Bone marrow smear:
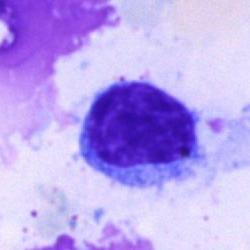Specimen: bone marrow smear.
Classification: lymphocyte.
Lineage: lymphoid.